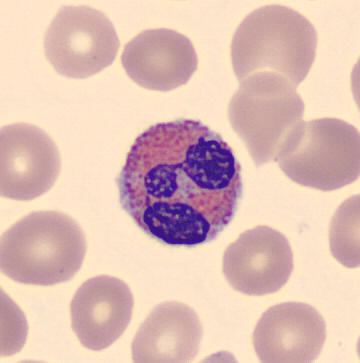 Impression → eosinophilic granulocyte.
Image: Cropped around one cell · peripheral blood smear.